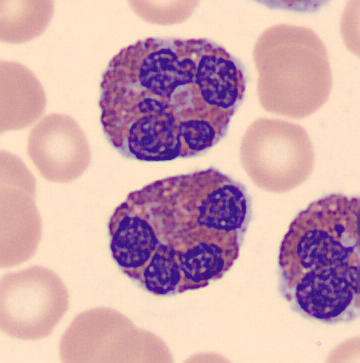

Automated cell imaging (CellaVision DM96). Single-cell crop.
Specimen: peripheral blood film.
Cell type: eosinophilic granulocyte.
Lineage: myeloid.